Bone marrow aspirate smear. Cropped around one cell
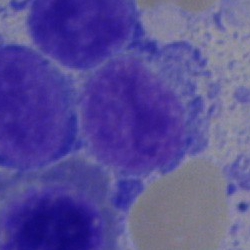 Morphology consistent with a lymphocyte.